Bone marrow smear; May-Grünwald-Giemsa stain:
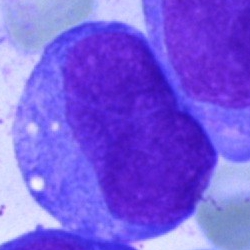
Blast.